Bone marrow smear: 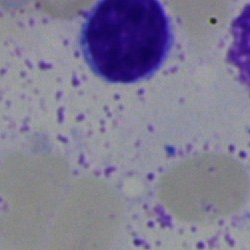 Cell at the center identified as a lymphocyte.